Bone marrow aspirate smear.
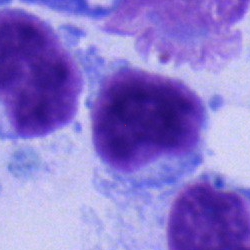 Q: Which cell type is shown here?
A: It is a lymphocyte.